Bone marrow smear
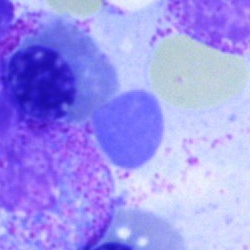
Q: What is the morphological classification of this cell?
A: It is a normoblast.